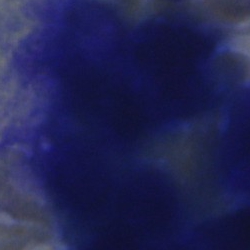An artifact on a bone marrow smear.